Bone marrow aspirate smear: 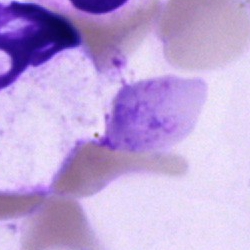

The cell shown is an artifact.